May-Grünwald-Giemsa stain · 250 by 250 pixels · bone marrow aspirate smear — 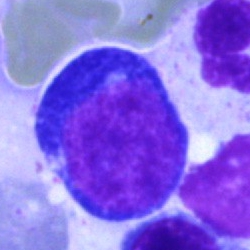Morphology — proerythroblast.